Peripheral blood film: 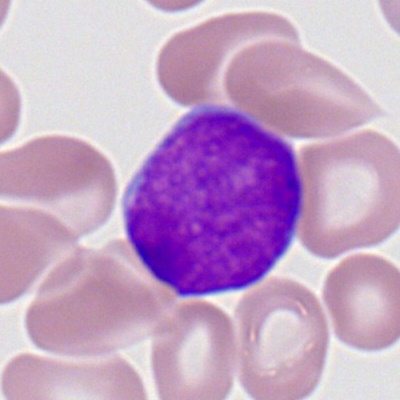
The cell shown is a myeloblast.